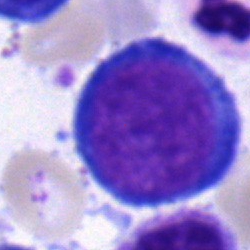

This is a pronormoblast.